Bone marrow aspirate smear: 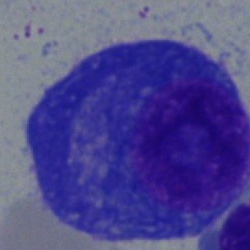 Morphological class — plasmacyte.